Bone marrow aspirate smear:
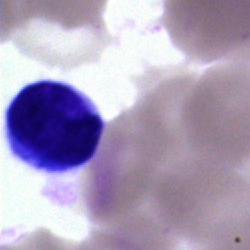
Showing a lymphocyte.